Bone marrow aspirate smear — 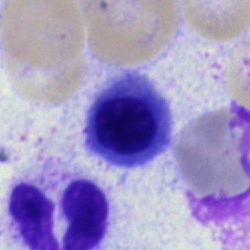 Specimen: bone marrow aspirate smear.
Morphological class: erythroblast.
Lineage: erythroid.